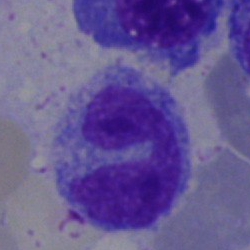 Specimen: bone marrow aspirate smear.
Morphological class: monocyte.